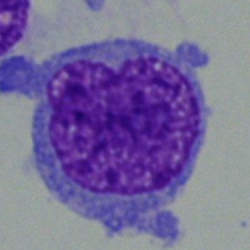
Q: Identify the cell.
A: A blast.